250 by 250 pixels · bone marrow smear — 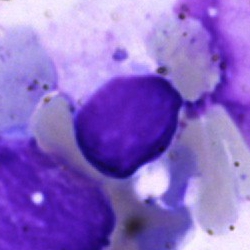

This is an artefact.